Bone marrow smear.
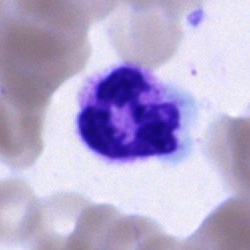 Cell at the center identified as a polymorphonuclear neutrophil.